Bone marrow aspirate smear · 40× oil immersion · Pappenheim-stained.
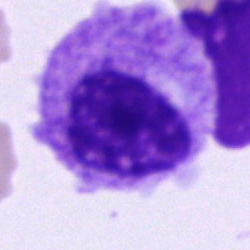 Showing a myelocyte.